Cropped around one cell; May-Grünwald-Giemsa/Pappenheim stain; bone marrow smear
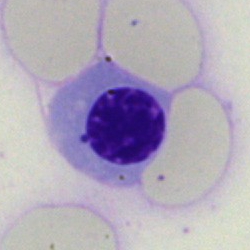Nucleated red blood cell.